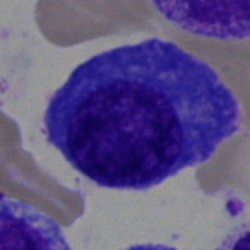Morphological class — plasmacyte.